Brightfield microscopy, 40× oil immersion · bone marrow aspirate smear: 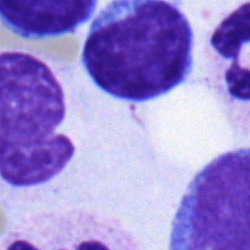 Classification: lymphocyte.